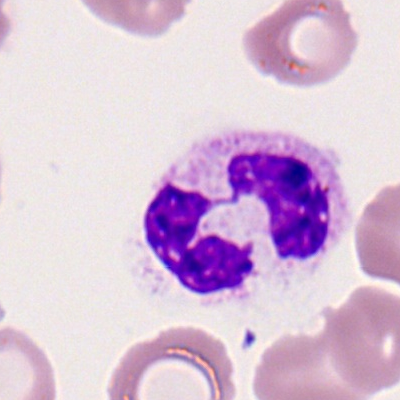 Morphology consistent with a segmented neutrophil.